Bone marrow smear · cell of interest centered in the field: 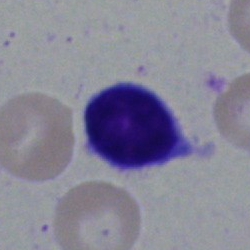
Q: What cell is this?
A: Lymphocyte.